Image size 400×400; peripheral blood film
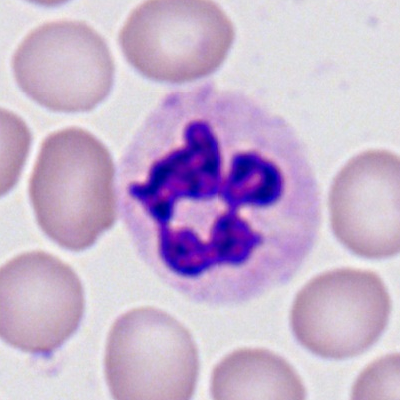

Showing a neutrophil (segmented).